Bone marrow smear:
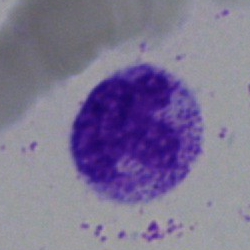Morphological class: neutrophil (segmented).